Bone marrow smear. Cell of interest centered in the field — 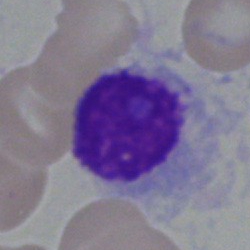Classification — artifact.